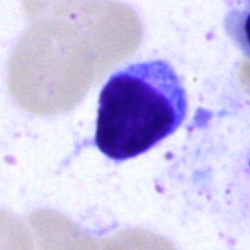

Q: Which cell type is shown here?
A: A lymphocyte.